Bone marrow smear: 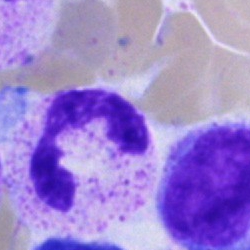 Morphological class: polymorphonuclear neutrophil.